Bone marrow aspirate smear — 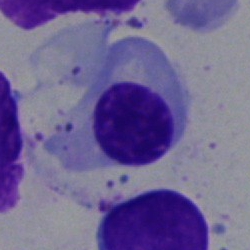{"cell_type": "nucleated red blood cell"}